Bone marrow aspirate smear.
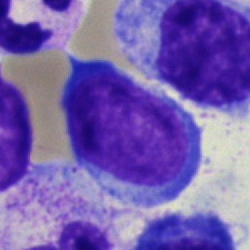 Specimen: bone marrow smear.
Cell type: blast.